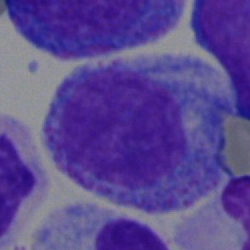 Promyelocyte.